Bone marrow aspirate smear: 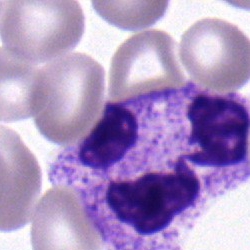
Cell at the center identified as a segmented neutrophil.